Bone marrow smear; 250×250 px; brightfield microscopy, 40× oil immersion
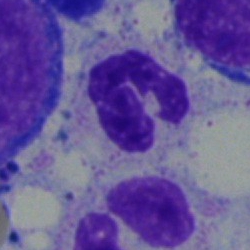 Specimen: bone marrow smear.
Cell: segmented neutrophil.
Lineage: myeloid.